250 by 250 pixels · bone marrow aspirate smear · brightfield microscopy, 40× oil immersion
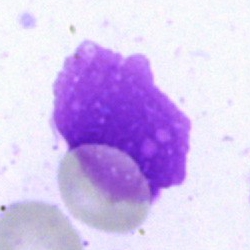
This is an artefact.